Peripheral blood smear: 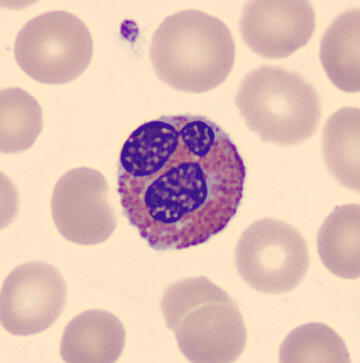

Cell = eosinophilic granulocyte.